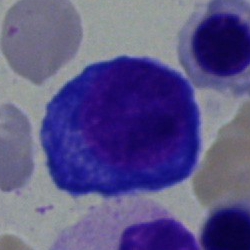
Cell = proerythroblast.